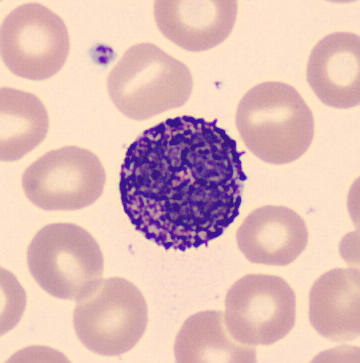Preparation: Peripheral blood smear. Cell: basophil.